Bone marrow aspirate smear · May-Grünwald-Giemsa stain · single-cell crop:
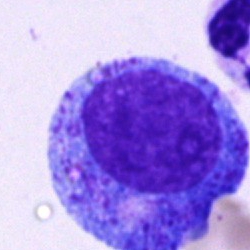Morphology consistent with a progranulocyte.